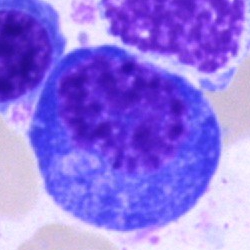 Classification: nucleated red cell.